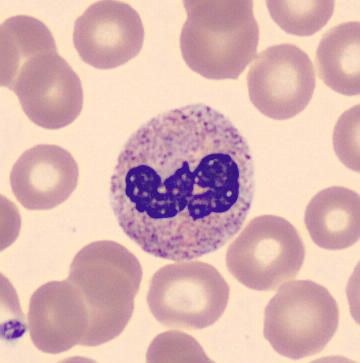The cell shown is a segmented neutrophil. Acquisition: Peripheral blood film.